Bone marrow aspirate smear: 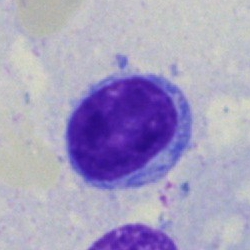

Q: Which cell type is shown here?
A: It is a lymphocyte.